Bone marrow aspirate smear — 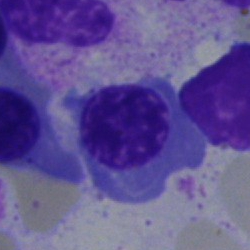Impression — nucleated red blood cell.